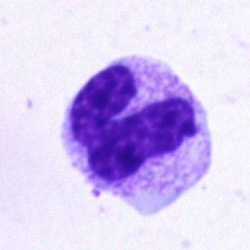 Cell — polymorphonuclear neutrophil.